Cell of interest centered in the field; bone marrow aspirate smear
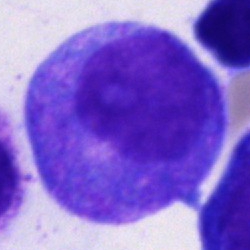

The cell shown is a progranulocyte.